Bone marrow aspirate smear: 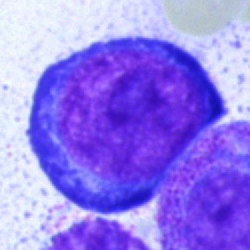

Morphology — proerythroblast.